Bone marrow smear: 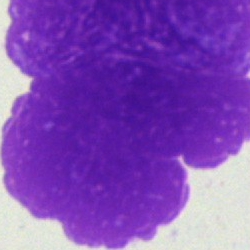
{"cell_type": "artefact"}